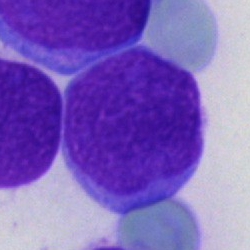Impression — blast.